40× objective, oil immersion · bone marrow smear — 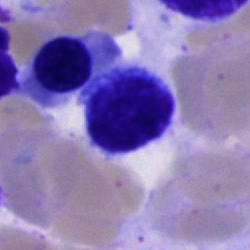Lymphocyte.